250 by 250 pixels; bone marrow smear.
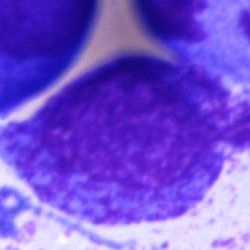A promyelocyte.